Bone marrow aspirate smear. Cropped around one cell.
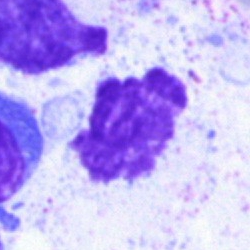
The cell shown is an artefact.